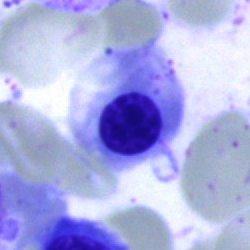{"cell_type": "nucleated red blood cell", "lineage": "erythroid"}